250 by 250 pixels · brightfield microscopy, 40× oil immersion · bone marrow aspirate smear: 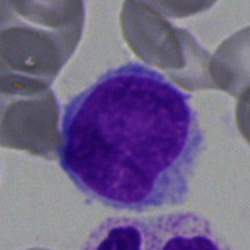Morphology — lymphocyte.